Peripheral blood smear; cell of interest centered in the field — 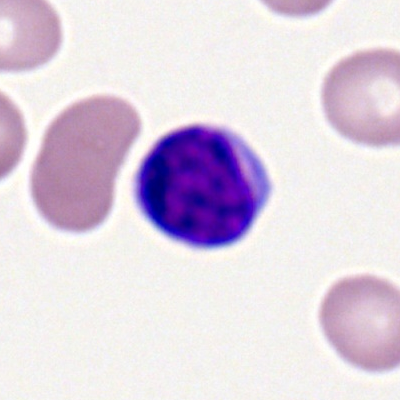
Q: What type of cell is this?
A: This is a lymphocyte.